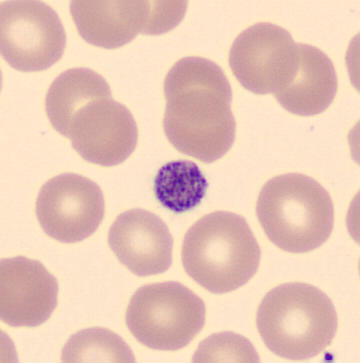Classification — platelet (thrombocyte).
Image: MGG-stained. CellaVision DM96 digital cell image. Peripheral blood smear.